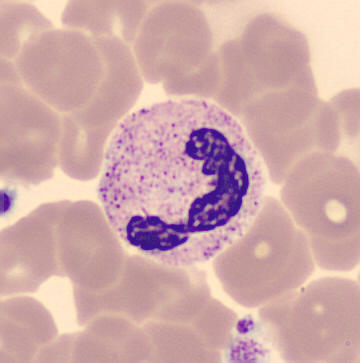 This is a polymorphonuclear neutrophil.

Cropped around one cell · CellaVision DM96 digital cell image · peripheral blood film.